Bone marrow aspirate smear · cropped around one cell · MGG-stained.
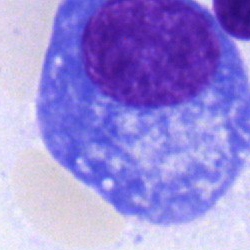Plasma cell.